Bone marrow aspirate smear:
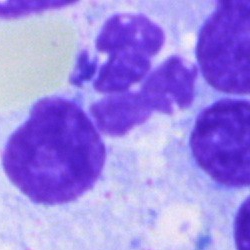 This is a segmented neutrophil.